Bone marrow smear; image size 250×250.
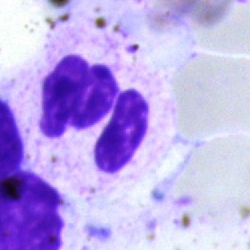 Impression — polymorphonuclear neutrophil.